Bone marrow aspirate smear
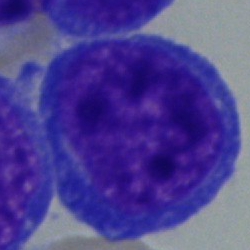Blast.